250×250. Bone marrow smear. Single-cell crop:
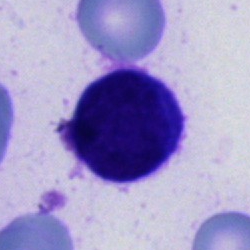

Classification = unidentifiable cell.